Bone marrow aspirate smear — 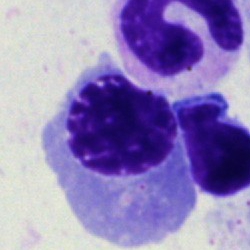 Cell type: erythroblast.